Bone marrow aspirate smear:
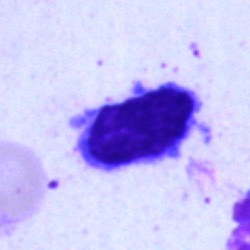The morphological class is lymphocyte.